Field centered on one cell. Bone marrow smear:
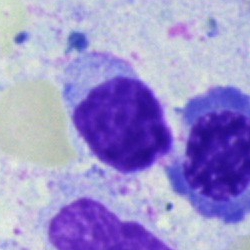 Morphology — lymphocyte.